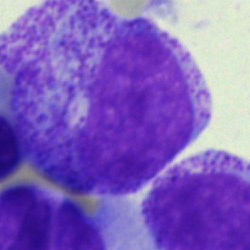

Morphological class = progranulocyte.